Bone marrow smear · brightfield microscopy, 40× oil immersion — 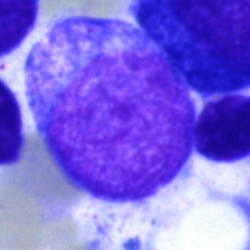

A blast.